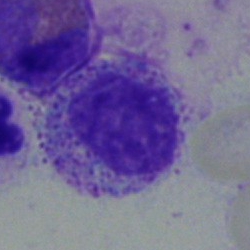Myelocyte.